Bone marrow aspirate smear. 250×250 px:
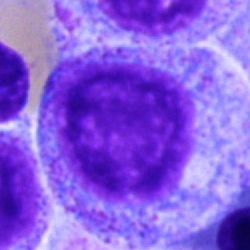
{"cell_type": "progranulocyte", "lineage": "myeloid"}